Cropped around one cell; image size 400×400; peripheral blood smear: 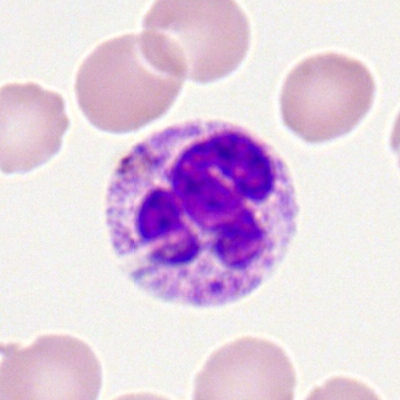
A polymorphonuclear neutrophil.